Bone marrow aspirate smear — 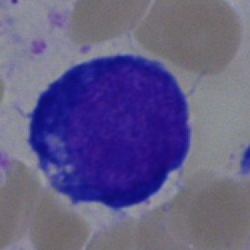Morphological class: proerythroblast.